Bone marrow aspirate smear; image size 250×250 — 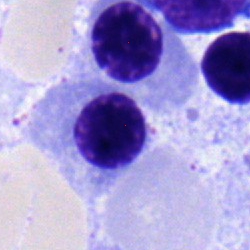
{"cell_type": "nucleated red blood cell", "lineage": "erythroid"}